250 by 250 pixels; bone marrow aspirate smear: 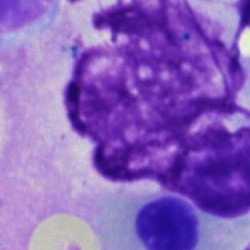
Cell = artifact.